Bone marrow smear:
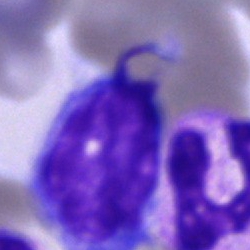 Specimen: bone marrow aspirate smear.
Cell type: unidentifiable cell.